Bone marrow smear
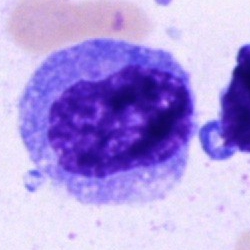 This is a blast.